Bone marrow smear: 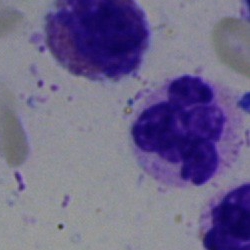Classification — segmented neutrophil.